Bone marrow aspirate smear.
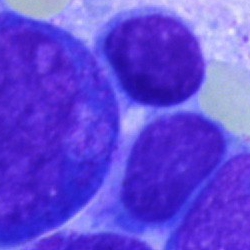

Impression → plasmacyte.